Bone marrow aspirate smear.
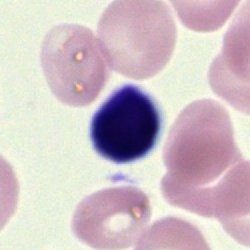

Cell at the center identified as an artifact.